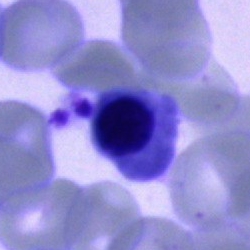

Classification = nucleated red cell.